Bone marrow aspirate smear. Brightfield microscopy, 40× oil immersion: 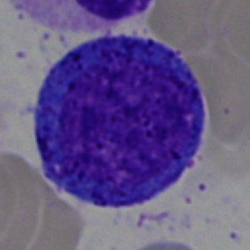

{"cell_type": "promyelocyte"}